May-Grünwald-Giemsa stain. Bone marrow smear. Cropped around one cell.
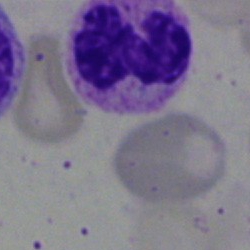 Classification: segmented neutrophil.